Bone marrow smear.
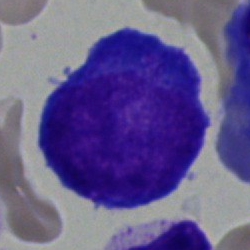 Q: Which cell type is shown here?
A: It is a normoblast.